Bone marrow smear · brightfield, 40× oil-immersion objective
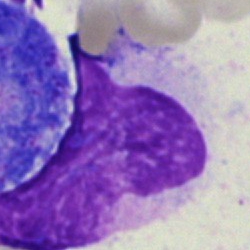
The classification is artifact.